Bone marrow smear:
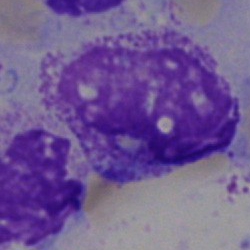

Morphological class: artefact.